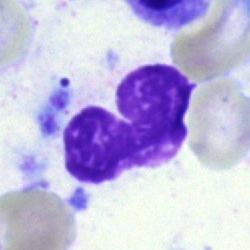
This is an unidentifiable cell.